Bone marrow smear:
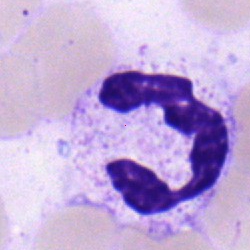

This is a polymorphonuclear neutrophil.